Bone marrow aspirate smear — 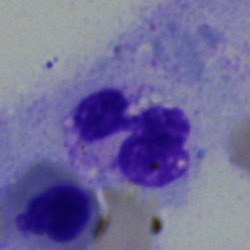 Q: What is the morphological classification of this cell?
A: A neutrophil (segmented).